Peripheral blood smear
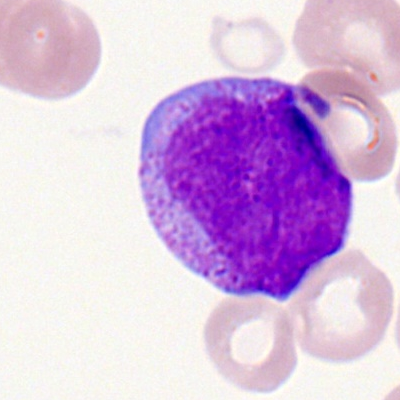
Showing a myeloblast.